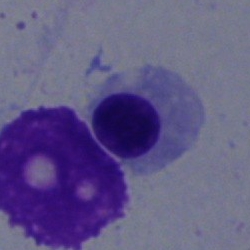Impression — nucleated red blood cell.